400×400; cropped around one cell; peripheral blood film.
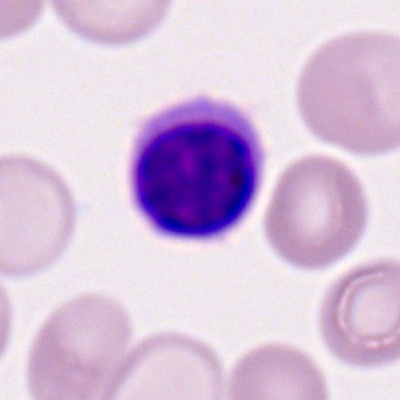
Q: What cell is this?
A: A typical lymphocyte.